Bone marrow smear: 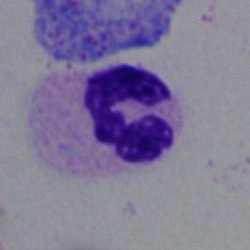Showing a polymorphonuclear neutrophil.